250×250 px. Bone marrow aspirate smear
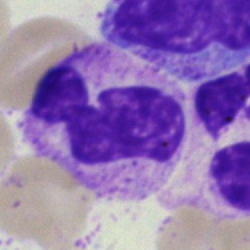

Showing a polymorphonuclear neutrophil.